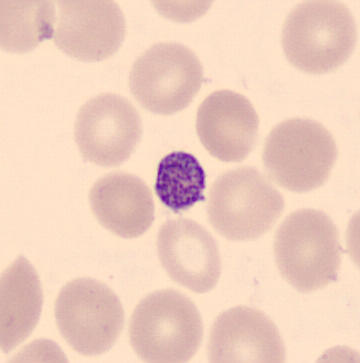Preparation: Peripheral blood smear.

Morphology — thrombocyte.